MGG-stained · bone marrow smear · 40× objective, oil immersion.
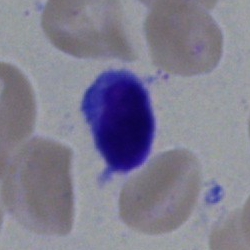 The cell shown is a lymphocyte.